Peripheral blood smear.
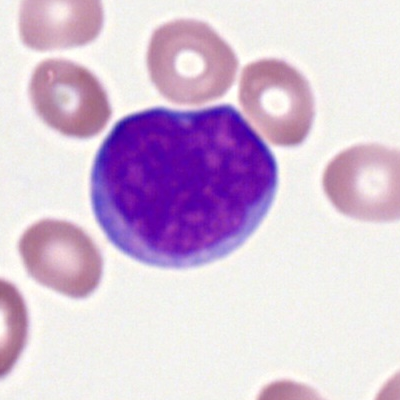

Classification = myeloblast.